Peripheral blood film. Romanowsky-stained.
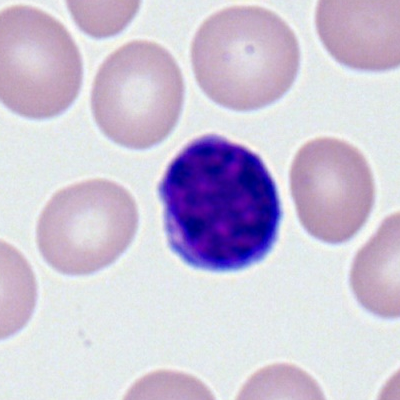{"cell_type": "lymphocyte"}